Bone marrow aspirate smear.
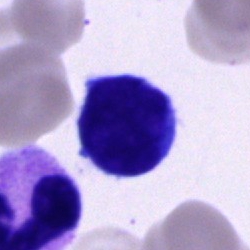

Q: What cell is this?
A: A lymphocyte.